Bone marrow smear · brightfield microscopy, 40× oil immersion.
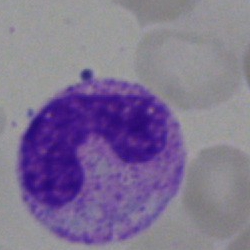 This is a band-form neutrophil.